Pappenheim-stained · single-cell crop · bone marrow smear
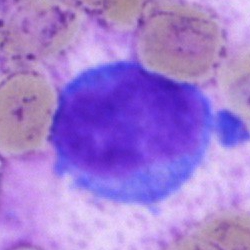

Q: Which cell type is shown here?
A: Blast.